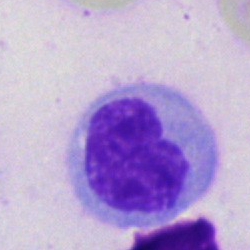

Q: What cell is this?
A: It is a monocyte.